Bone marrow smear: 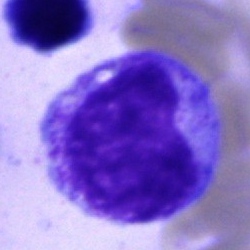

This is a progranulocyte.